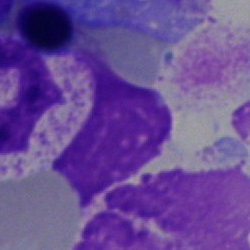 Morphology consistent with an artifact.